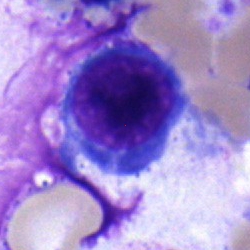Impression — erythroblast.